Bone marrow aspirate smear — 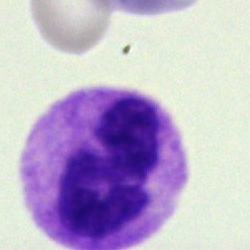
Cell at the center identified as a segmented neutrophil.